Bone marrow smear · single-cell crop · May-Grünwald-Giemsa/Pappenheim stain.
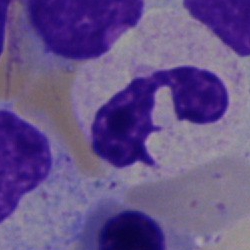 Cell at the center identified as a segmented neutrophil.